Bone marrow aspirate smear — 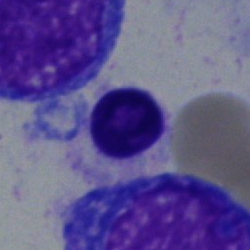 Showing a lymphocyte.